Peripheral blood film
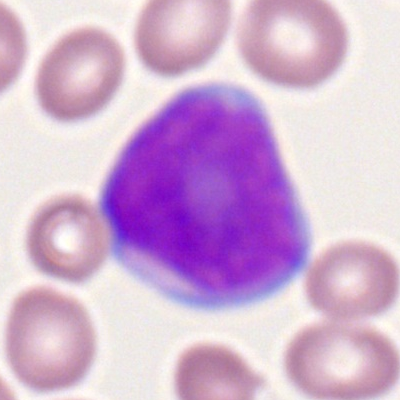Cell type: myeloblast.